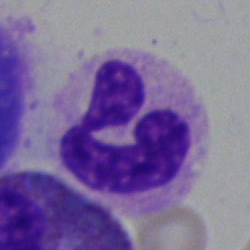
Bone marrow smear showing a neutrophil (segmented).